Bone marrow smear
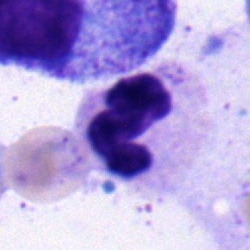 The cell is neutrophil (segmented).